Bone marrow aspirate smear — 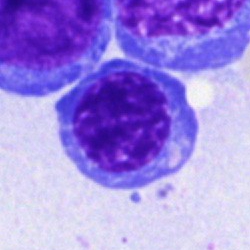 Cell: erythroblast.